Bone marrow aspirate smear:
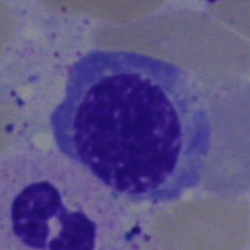

Cell = nucleated red blood cell.